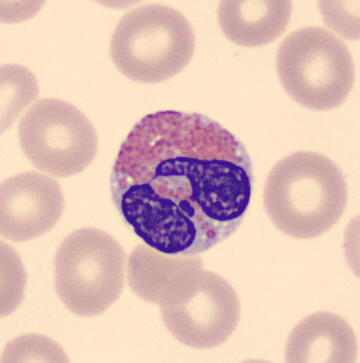
Q: What is the morphological classification of this cell?
A: This is an eosinophil.